Single-cell crop. May-Grünwald-Giemsa stain. Bone marrow smear: 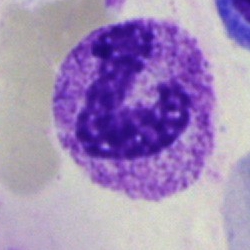 Cell — stab cell.